400×400 px; Romanowsky-type stain; peripheral blood film:
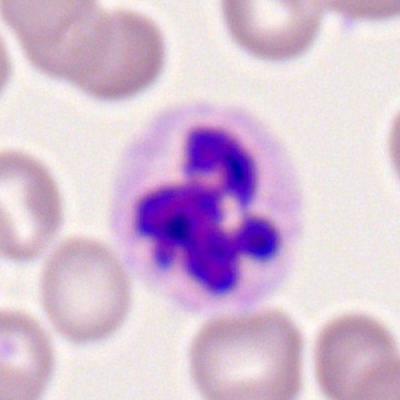

Cell — neutrophil (segmented).